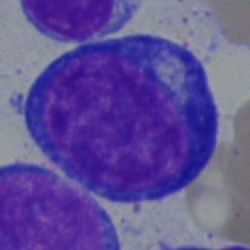Proerythroblast.